Single-cell crop · peripheral blood smear · 100× objective, oil immersion.
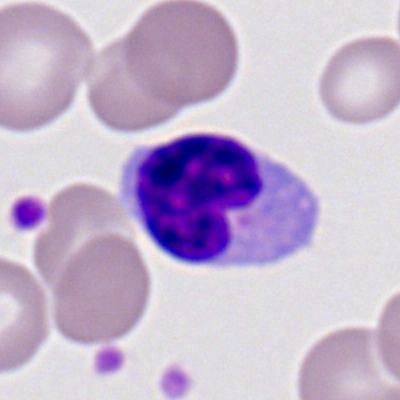Q: What cell is this?
A: A typical lymphocyte.